Bone marrow aspirate smear: 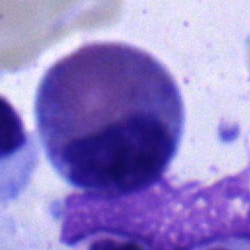The cell shown is an eosinophil.